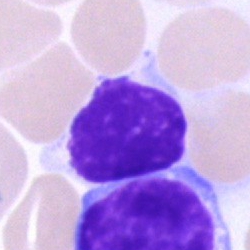A lymphocyte on a bone marrow smear.